Bone marrow smear — 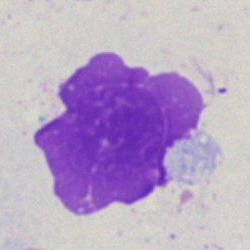 Cell type — artefact.